250 by 250 pixels; single-cell crop; bone marrow smear — 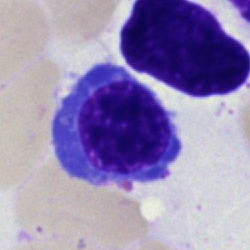
Cell type: basophil.